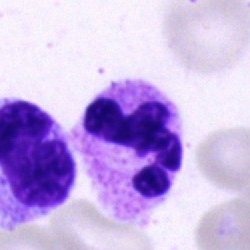
A segmented neutrophil.